Bone marrow smear; brightfield, 40× oil-immersion objective — 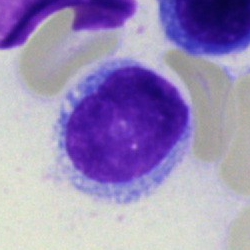

Cell type = lymphocyte.